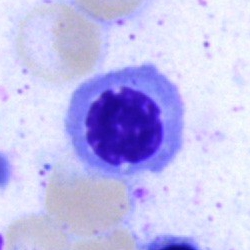

Q: What is the morphological classification of this cell?
A: This is a normoblast.